Bone marrow aspirate smear
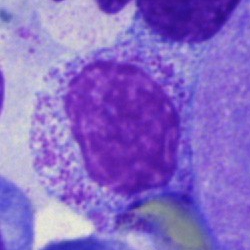 A myelocyte.